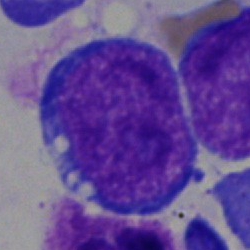
Bone marrow smear showing a blast.